Peripheral blood film:
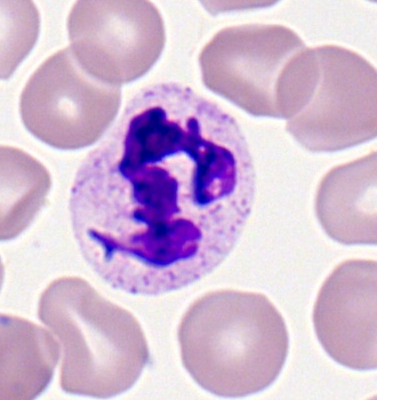

Morphology → neutrophil (segmented).